Peripheral blood smear: 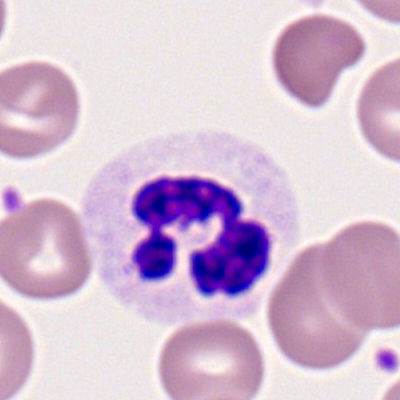
Showing a segmented neutrophil.